Peripheral blood film:
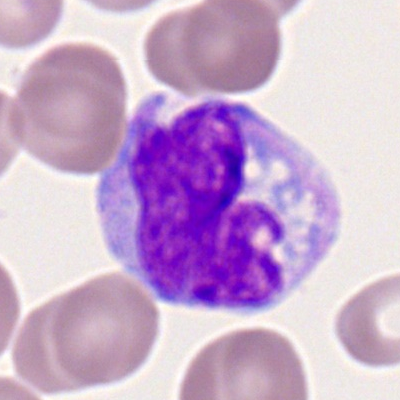
Showing a monocyte.